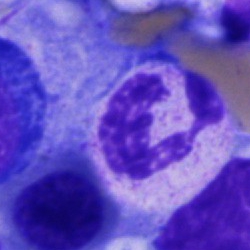
Impression → segmented neutrophil.